Bone marrow aspirate smear — 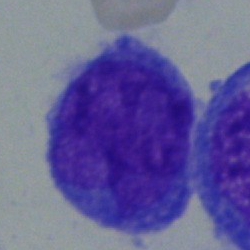
{"cell_type": "blast"}